Bone marrow smear: 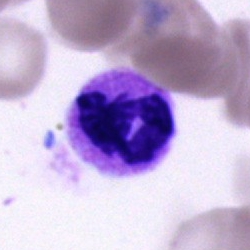 Morphology consistent with a polymorphonuclear neutrophil.